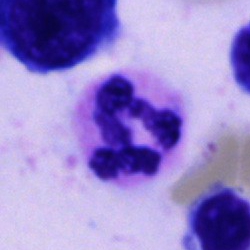
Neutrophil (segmented).